Bone marrow aspirate smear.
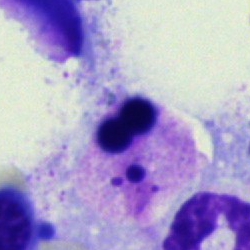
Cell at the center identified as an artifact.